Cropped around one cell. Bone marrow smear. Brightfield, 40× oil-immersion objective: 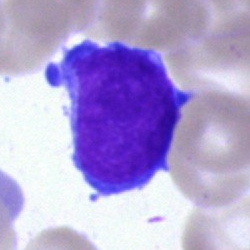Specimen: bone marrow aspirate smear.
Cell: blast.